Bone marrow smear
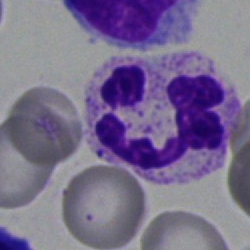

Q: Identify the cell.
A: This is a polymorphonuclear neutrophil.